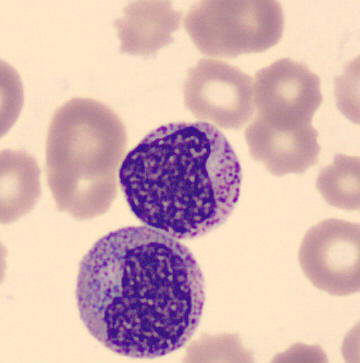Peripheral blood smear. Q: What is shown here?
A: A myelocyte.